Peripheral blood film. 400 by 400 pixels:
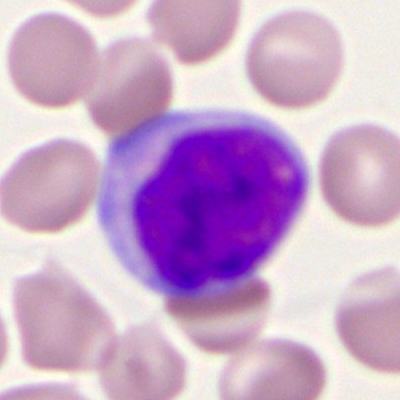Cell = myeloblast.